250×250. Bone marrow aspirate smear:
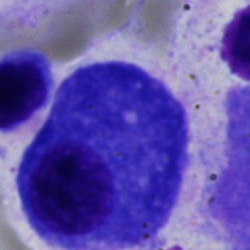A plasma cell.